Bone marrow smear.
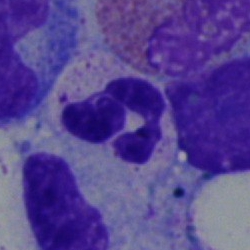

{"cell_type": "polymorphonuclear neutrophil"}